Bone marrow smear. MGG-stained: 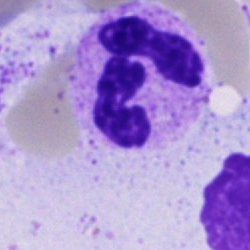

Specimen: bone marrow aspirate smear.
Cell: segmented neutrophil.